Bone marrow aspirate smear.
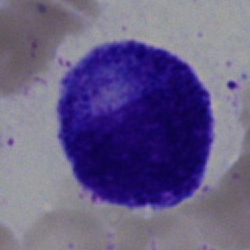

A promyelocyte.